Bone marrow smear.
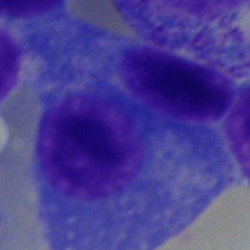{"cell_type": "plasma cell", "lineage": "lymphoid"}